Bone marrow smear. 250×250 px — 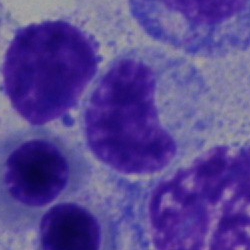

Morphology — stab cell.